Bone marrow smear · field centered on one cell · May-Grünwald-Giemsa/Pappenheim stain — 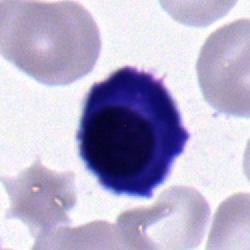Specimen: bone marrow aspirate smear.
Morphological class: erythroblast.